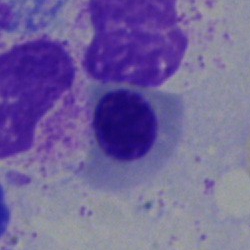
A nucleated red cell.